Peripheral blood film; single-cell crop:
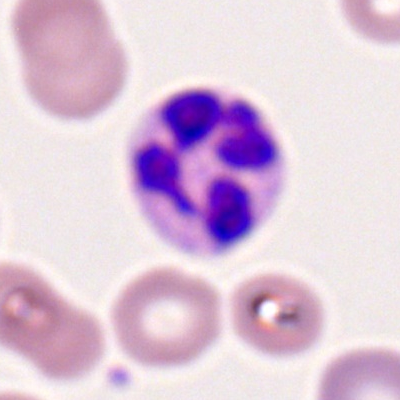

Specimen: peripheral blood film.
Morphological class: neutrophil (segmented).
Lineage: myeloid.